400×400. Peripheral blood smear:
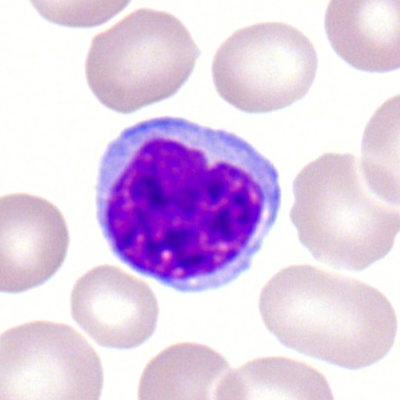 A typical lymphocyte.